Bone marrow aspirate smear: 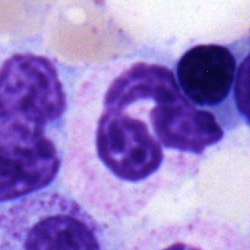

Morphology → segmented neutrophil.